Bone marrow aspirate smear. Cropped around one cell — 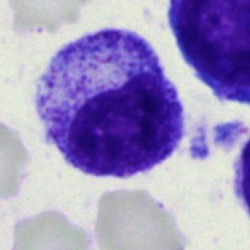
The cell shown is a myelocyte.